Brightfield microscopy, 40× oil immersion; 250×250; bone marrow smear — 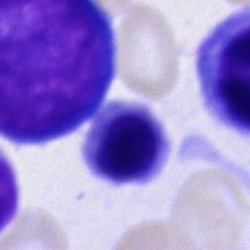
Cell: erythroblast.